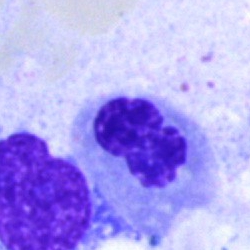Morphological class: erythroblast.